Bone marrow aspirate smear: 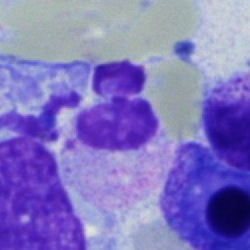
Artifact.